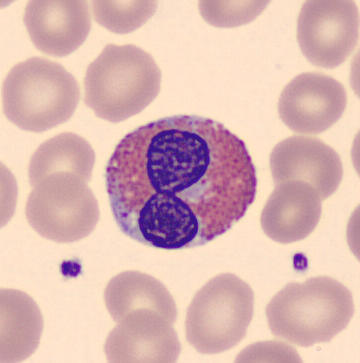 The cell shown is an eosinophilic granulocyte.